Peripheral blood smear — 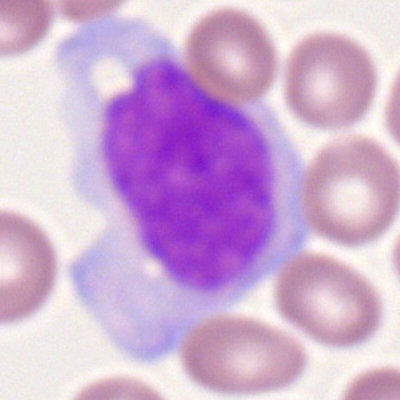

Classification = monocyte.